Bone marrow smear: 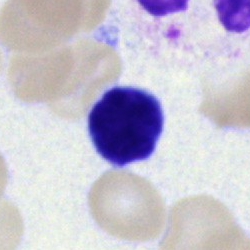 Cell at the center identified as a lymphocyte.